Bone marrow smear:
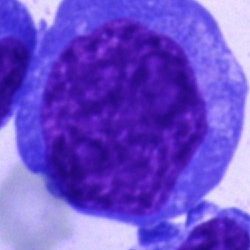

The cell is blast.